Bone marrow smear · image size 250×250: 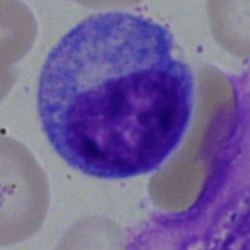

This is a myelocyte.